Bone marrow aspirate smear. MGG-stained
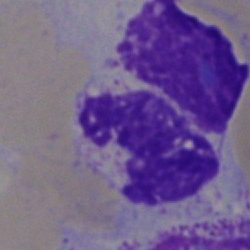

A segmented neutrophil.